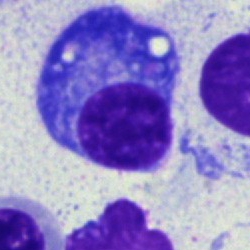Bone marrow smear showing a plasma cell.